40× objective, oil immersion · bone marrow smear — 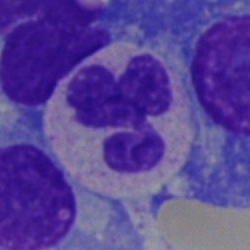
Q: What type of cell is this?
A: A neutrophil (segmented).